Image size 250×250. Field centered on one cell. Bone marrow aspirate smear — 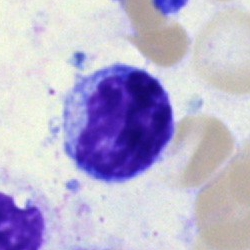 Q: Which cell type is shown here?
A: Lymphocyte.